Bone marrow aspirate smear: 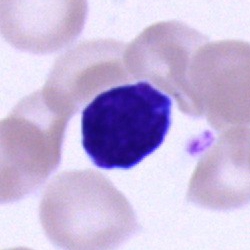 Impression → lymphocyte.